Bone marrow smear · image size 250×250
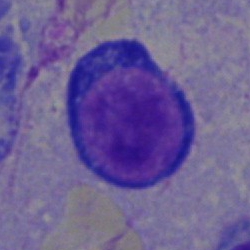{"cell_type": "proerythroblast", "lineage": "erythroid"}